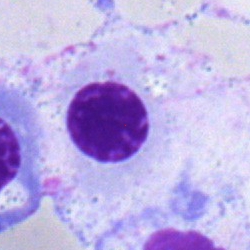 This is a nucleated red blood cell.